Bone marrow smear:
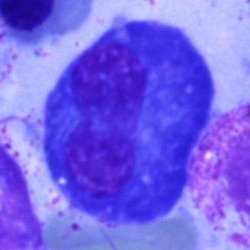

Morphology consistent with a plasmacyte.